Bone marrow aspirate smear. Image size 250×250: 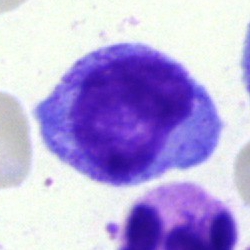
Morphology consistent with a myelocyte.